Bone marrow smear.
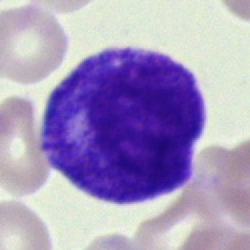 Impression → myelocyte.